Bone marrow smear: 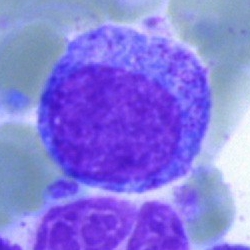The cell shown is a progranulocyte.